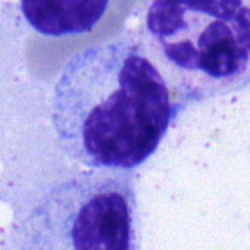
Specimen: bone marrow aspirate smear.
Morphological class: metamyelocyte.
Lineage: myeloid.